May-Grünwald-Giemsa stain. Bone marrow aspirate smear. 250×250 px:
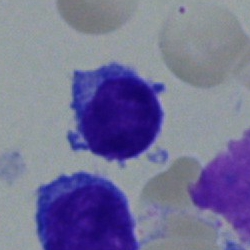Q: What type of cell is this?
A: This is a lymphocyte.